Bone marrow smear: 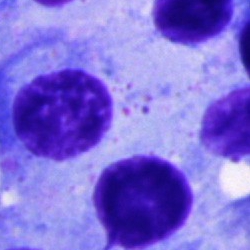The cell type is plasma cell.